Bone marrow aspirate smear — 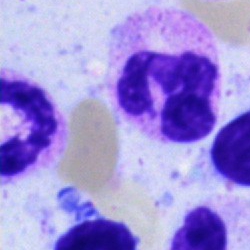

Cell at the center identified as a segmented neutrophil.